Bone marrow smear.
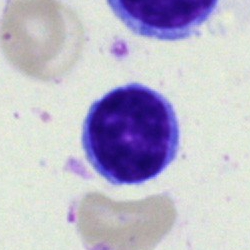
Morphological class = lymphocyte.